Bone marrow aspirate smear
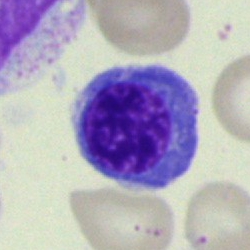 This is a normoblast.